Bone marrow aspirate smear · cell of interest centered in the field · brightfield microscopy, 40× oil immersion: 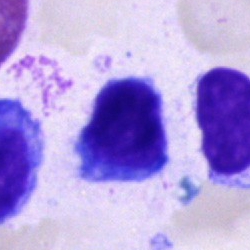

Cell: lymphocyte.